Bone marrow smear; 250 by 250 pixels — 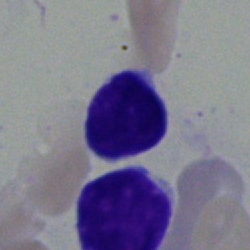Lymphocyte.